Bone marrow aspirate smear. May-Grünwald-Giemsa/Pappenheim stain. Single-cell crop.
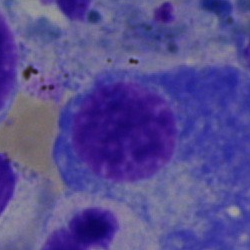 {"cell_type": "plasmacyte"}